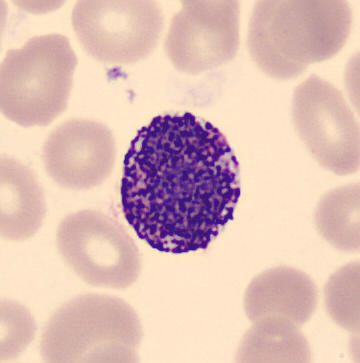Peripheral blood film, cell at the center — basophil.